Bone marrow aspirate smear · 250×250.
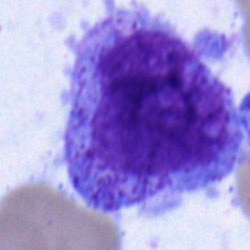Q: What is shown here?
A: It is a blast.